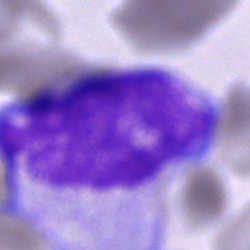 An unidentifiable cell on a bone marrow smear.